Bone marrow smear — 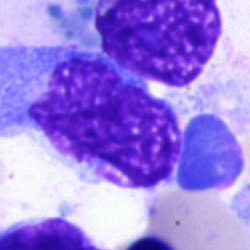 The cell is artifact.